Peripheral blood smear. 400×400 px:
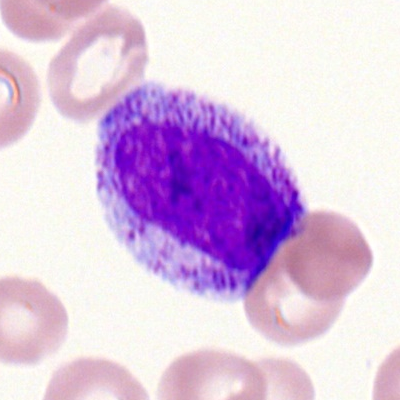
A metamyelocyte.